Peripheral blood film
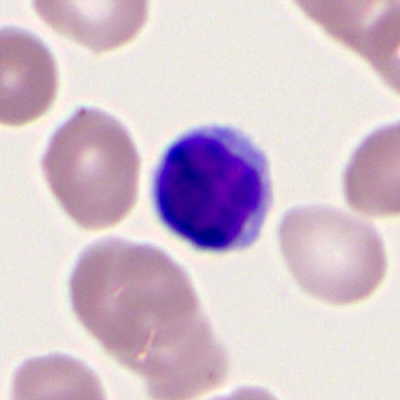Lymphocyte.